Bone marrow smear.
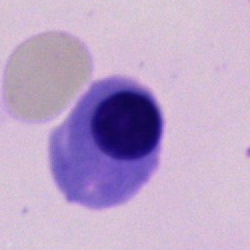Q: What cell is this?
A: This is a normoblast.